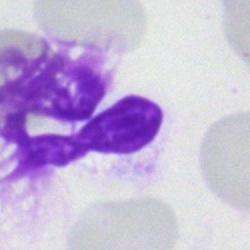

Cell = artifact.